Bone marrow smear
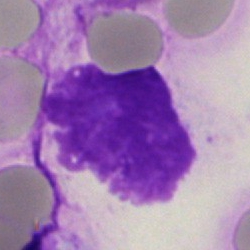

Impression → artefact.